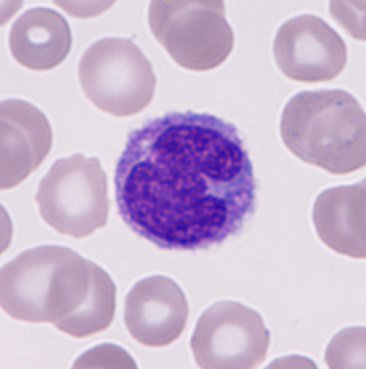 Morphology consistent with a monocyte.
Preparation: Peripheral blood smear.